Bone marrow aspirate smear
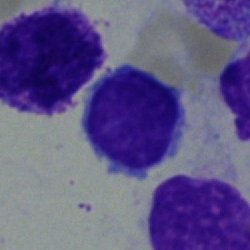

Classification: lymphocyte.